Bone marrow smear:
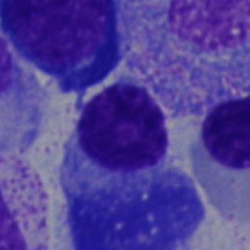 Cell at the center identified as a plasmacyte.